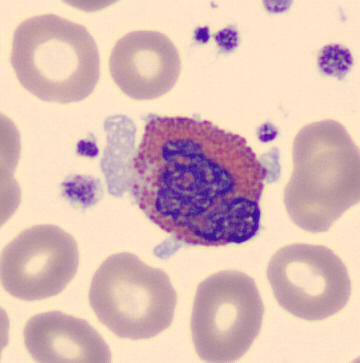Q: What is this?
A: An eosinophilic granulocyte.